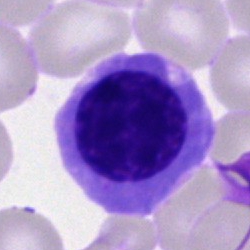
Nucleated red blood cell.